Bone marrow aspirate smear; May-Grünwald-Giemsa/Pappenheim stain: 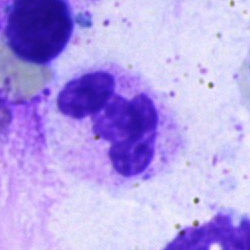 Morphological class = polymorphonuclear neutrophil.